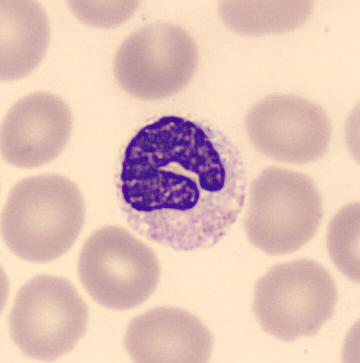

Cell at the center identified as a band-form neutrophil.